Bone marrow aspirate smear:
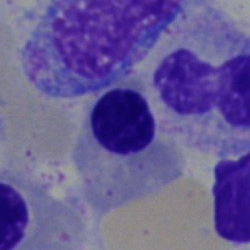
Morphological class — nucleated red blood cell.